Bone marrow aspirate smear. May-Grünwald-Giemsa stain. 40× oil immersion:
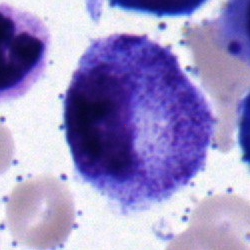Cell — progranulocyte.